Bone marrow aspirate smear:
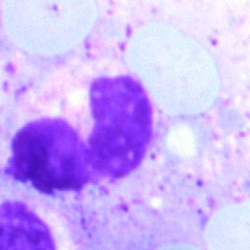

Cell at the center identified as an artefact.